Bone marrow smear; 250 by 250 pixels.
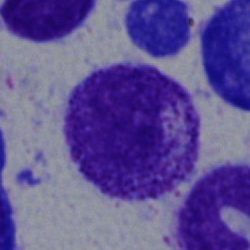

Q: Identify the cell.
A: This is a myelocyte.